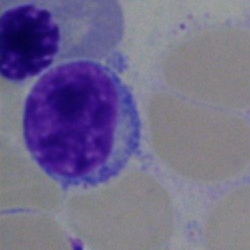 Q: Which cell type is shown here?
A: A lymphocyte.